Bone marrow aspirate smear:
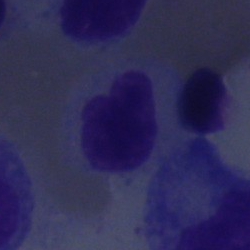
Q: What is shown here?
A: It is a lymphocyte.